Bone marrow aspirate smear; 250×250; MGG-stained — 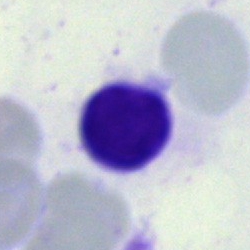

The cell is lymphocyte.